Bone marrow smear:
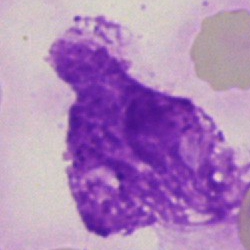
Q: What is shown here?
A: This is an artefact.